MGG-stained. Bone marrow smear
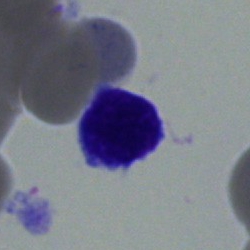Showing a lymphocyte.